Peripheral blood smear · MGG stain: 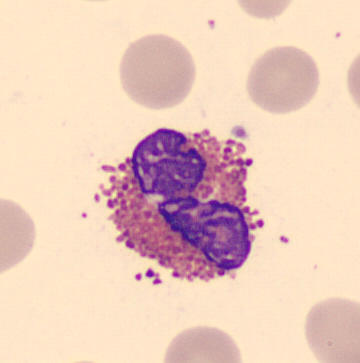
Morphology consistent with an eosinophil.